Peripheral blood film; Romanowsky stain.
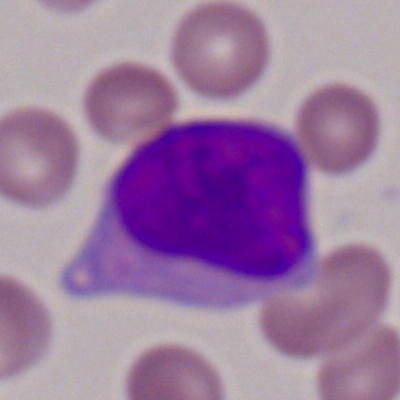Specimen: peripheral blood smear.
Classification: myeloblast.
Lineage: myeloid.